Bone marrow smear
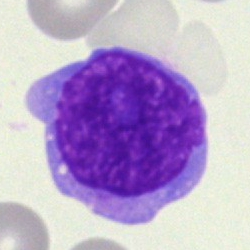 The morphological class is blast.